Bone marrow aspirate smear. Image size 250×250. Single-cell crop:
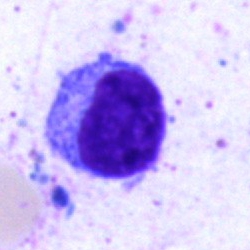
{"cell_type": "lymphocyte"}